Brightfield microscopy, 40× oil immersion. Bone marrow aspirate smear:
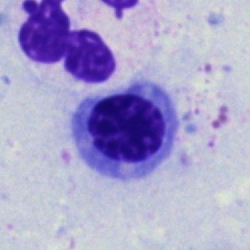
Specimen: bone marrow smear.
Classification: nucleated red blood cell.
Lineage: erythroid.